Bone marrow aspirate smear — 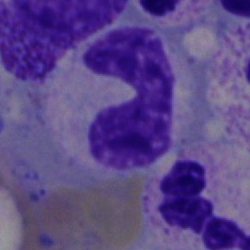 Morphology → neutrophil (band).